Cell of interest centered in the field · bone marrow aspirate smear · 40× objective, oil immersion
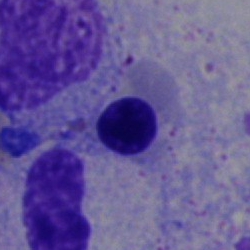Q: What is the morphological classification of this cell?
A: It is an erythroblast.